Cropped around one cell. Bone marrow aspirate smear:
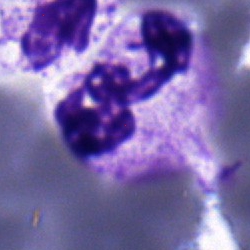

Morphological class: polymorphonuclear neutrophil.